Bone marrow smear:
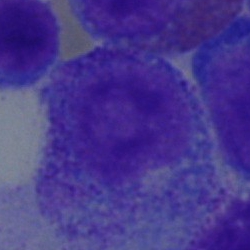 Impression → promyelocyte.